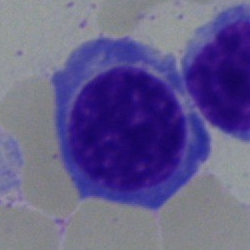Morphology → nucleated red blood cell.